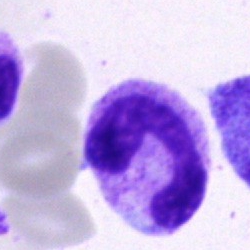Cell type: band neutrophil.